Bone marrow smear
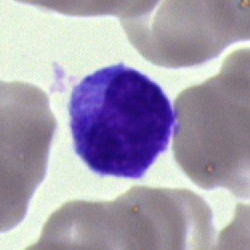
Cell at the center identified as a lymphocyte.